Cell of interest centered in the field · bone marrow smear.
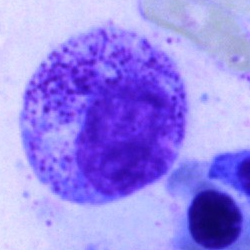
Cell: myelocyte.